40× oil immersion; bone marrow aspirate smear:
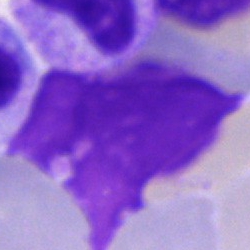

An artifact.